Image size 250×250. Bone marrow aspirate smear.
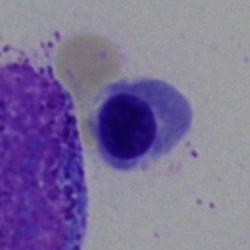 Morphological class — nucleated red blood cell.